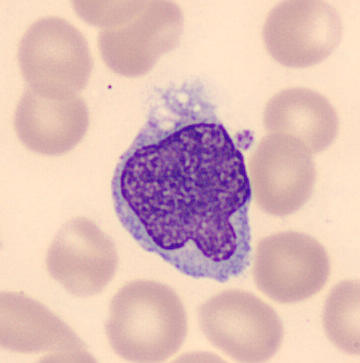 Specimen: peripheral blood film.
Classification: monocyte.
Lineage: myeloid.